250×250. May-Grünwald-Giemsa stain. Bone marrow smear
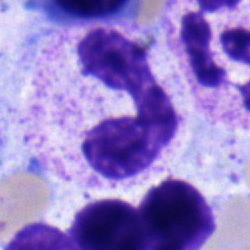

Cell type = neutrophil (band).